Bone marrow smear; image size 250×250 — 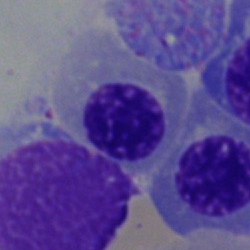

Showing a normoblast.